Peripheral blood smear — 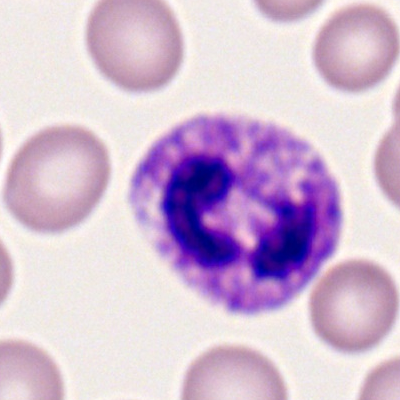The morphological class is polymorphonuclear neutrophil.